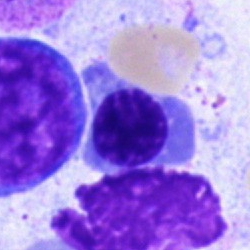

Impression → erythroblast.